Romanowsky stain; peripheral blood smear:
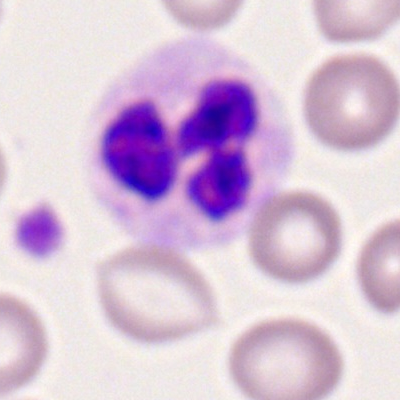

Cell at the center identified as a polymorphonuclear neutrophil.